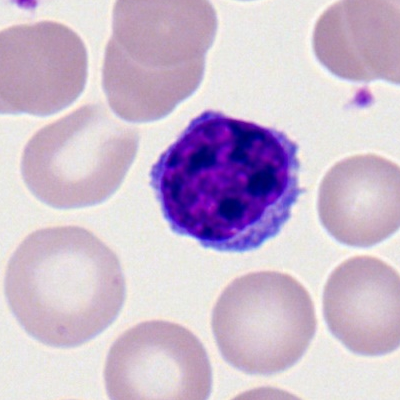Cell type: lymphocyte.